Bone marrow smear
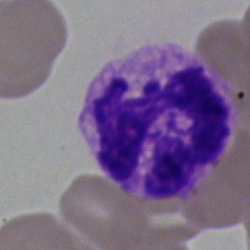

The cell is neutrophil (segmented).